Bone marrow aspirate smear: 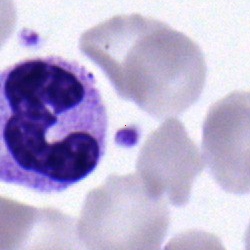 Cell = segmented neutrophil.